Bone marrow smear: 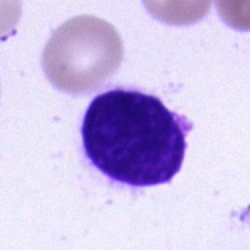
Cell at the center identified as a lymphocyte.